Bone marrow aspirate smear
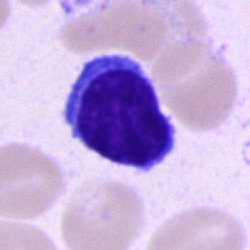 Specimen: bone marrow aspirate smear.
Morphological class: lymphocyte.
Lineage: lymphoid.